Bone marrow aspirate smear.
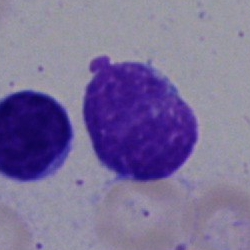

Q: What is shown here?
A: This is an artifact.